Field centered on one cell. Bone marrow smear: 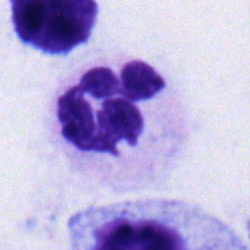
Morphological class = neutrophil (segmented).